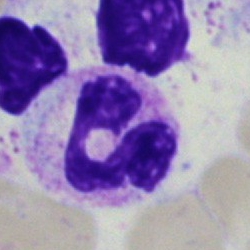 Classification = neutrophil (segmented).